Bone marrow aspirate smear. Cropped around one cell
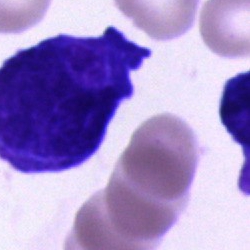A blast cell.